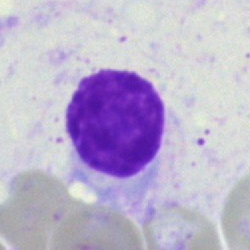 Specimen: bone marrow smear.
Morphological class: artifact.